Bone marrow smear:
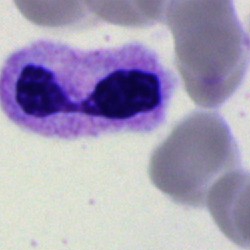Specimen: bone marrow aspirate smear.
Morphological class: segmented neutrophil.